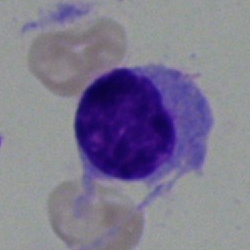Specimen: bone marrow aspirate smear.
Cell: hairy cell.
Lineage: lymphoid.